Bone marrow smear — 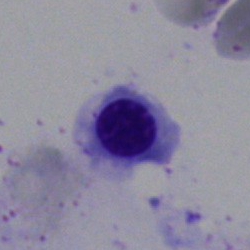Morphological class = nucleated red cell.